Peripheral blood film — 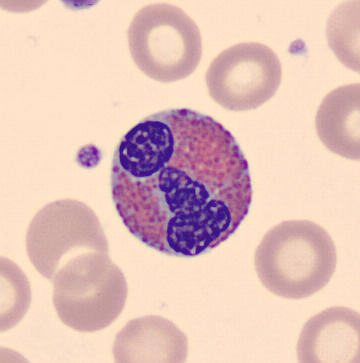
Morphology consistent with an eosinophil.